250×250; bone marrow smear
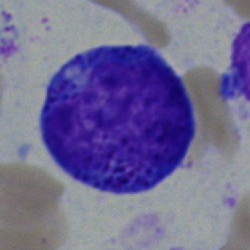Specimen: bone marrow aspirate smear.
Classification: progranulocyte.